Bone marrow aspirate smear — 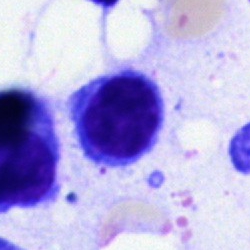

The morphological class is lymphocyte.